Bone marrow aspirate smear:
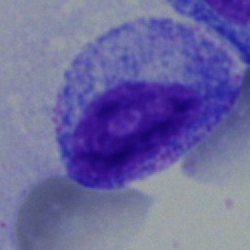

Morphology → promyelocyte.